Bone marrow smear — 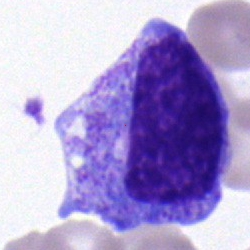
The classification is band neutrophil.